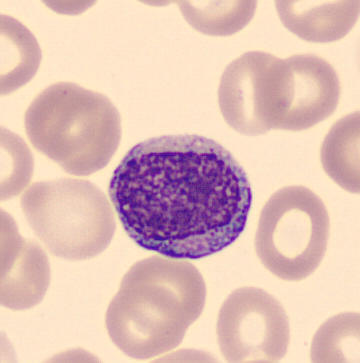 Classification = myelocyte.